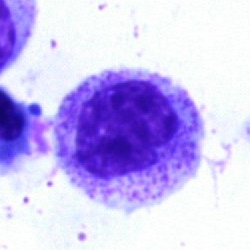
Specimen: bone marrow smear.
Classification: myelocyte.
Lineage: myeloid.